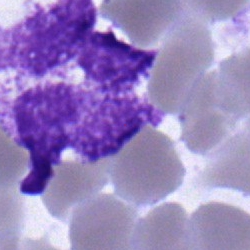Morphology — polymorphonuclear neutrophil.